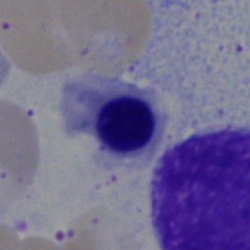

Morphological class — nucleated red blood cell.